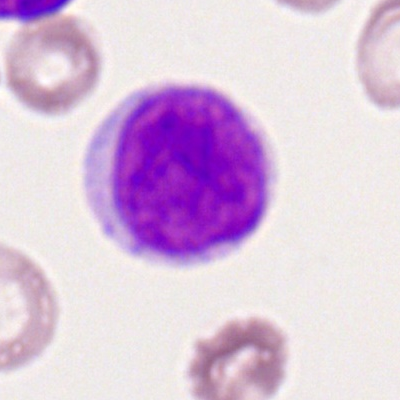 Morphology consistent with a myeloid blast.